Peripheral blood smear: 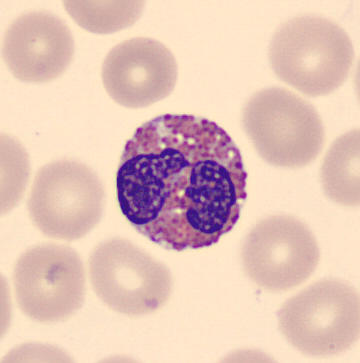

Showing an eosinophil.